Bone marrow aspirate smear:
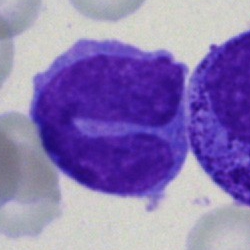Morphology — monocyte.